Bone marrow aspirate smear; field centered on one cell
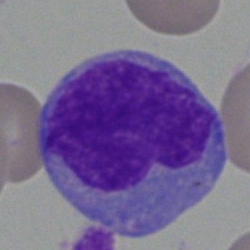Specimen: bone marrow smear.
Cell: monocyte.
Lineage: myeloid.